Bone marrow smear; Pappenheim-stained: 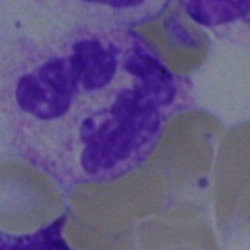

{"cell_type": "neutrophil (segmented)", "lineage": "myeloid"}